400×400. Peripheral blood film — 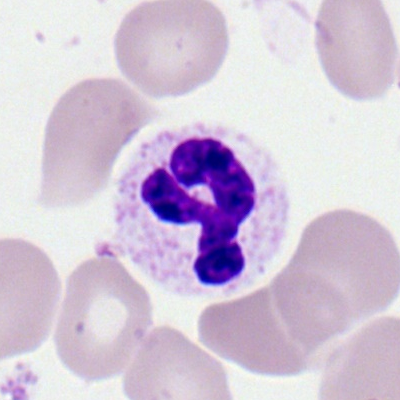

Cell at the center identified as a polymorphonuclear neutrophil.